Bone marrow aspirate smear · image size 250×250: 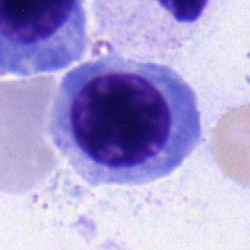Erythroblast.